Bone marrow smear
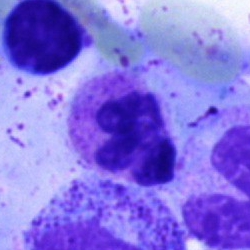
Morphology — neutrophil (segmented).